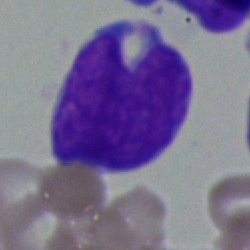
Q: What cell is this?
A: Blast cell.